Bone marrow smear · cell of interest centered in the field: 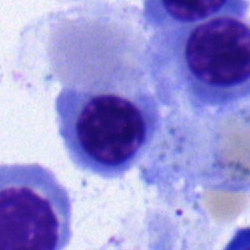 Q: Identify the cell.
A: Nucleated red cell.